Peripheral blood smear:
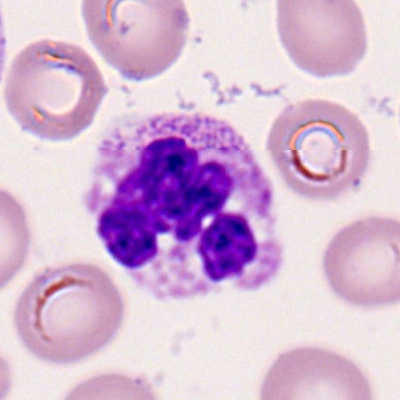Q: What is the morphological classification of this cell?
A: A segmented neutrophil.